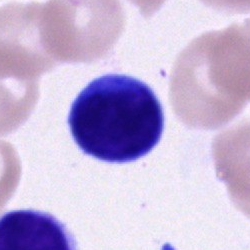

Showing a lymphocyte.